Bone marrow smear — 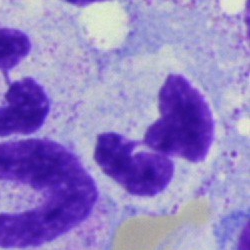

Q: Identify the cell.
A: This is a polymorphonuclear neutrophil.